Bone marrow aspirate smear
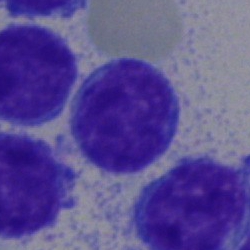 Q: Which cell type is shown here?
A: This is a lymphocyte.